Pappenheim-stained; bone marrow aspirate smear; 250×250:
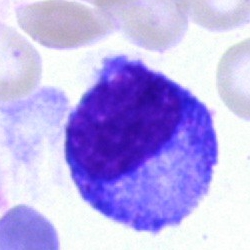The morphological class is progranulocyte.